Bone marrow smear. Image size 250×250. Single-cell crop
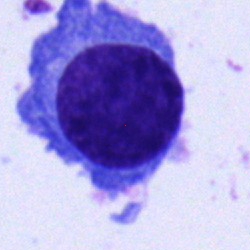 A plasma cell.